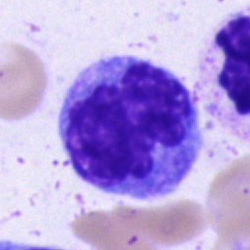

Monocyte.